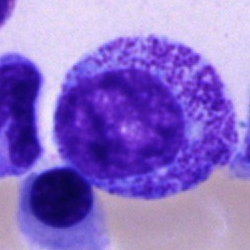

The cell shown is a progranulocyte.